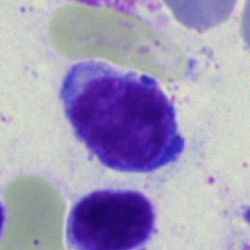
Specimen: bone marrow smear.
Classification: lymphocyte.
Lineage: lymphoid.